Bone marrow aspirate smear: 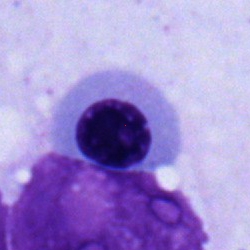
Specimen: bone marrow aspirate smear.
Classification: erythroblast.